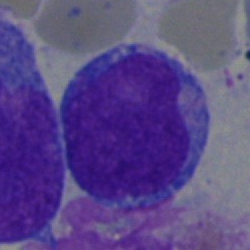

Showing a blast cell.